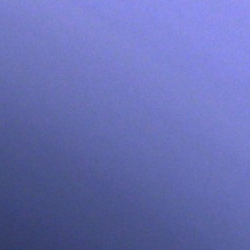
Bone marrow aspirate smear, cell at the center — artifact.